Romanowsky stain. 400×400. Peripheral blood film — 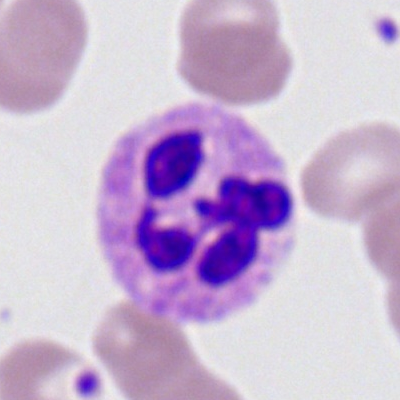
Cell type: neutrophil (segmented).